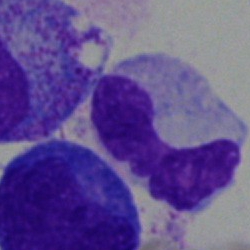Bone marrow aspirate smear, cell at the center — neutrophil (band).